Romanowsky stain; peripheral blood smear:
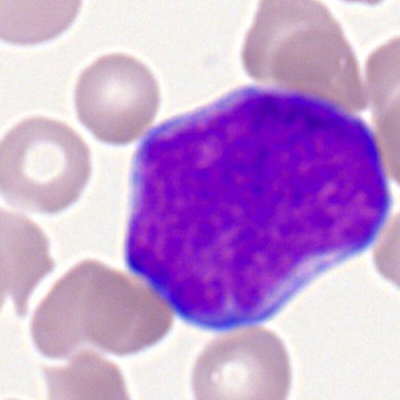
Morphological class = myeloblast.